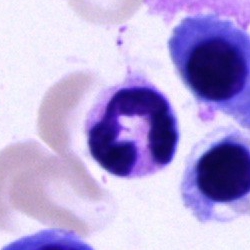 Cell type: segmented neutrophil.